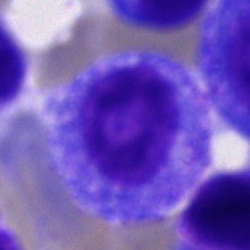

Q: What type of cell is this?
A: It is a promyelocyte.